Bone marrow smear
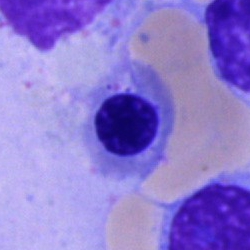

Specimen: bone marrow aspirate smear.
Cell type: nucleated red cell.
Lineage: erythroid.